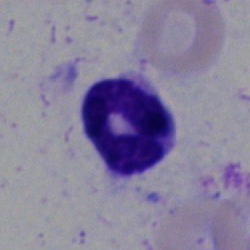 Morphology consistent with a polymorphonuclear neutrophil.